Bone marrow aspirate smear:
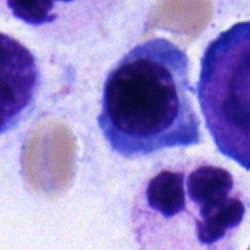

Q: What is the morphological classification of this cell?
A: Normoblast.